Bone marrow aspirate smear · MGG-stained · single-cell crop.
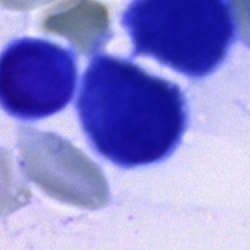

Specimen: bone marrow aspirate smear.
Cell: artefact.